Bone marrow aspirate smear · 40× oil immersion.
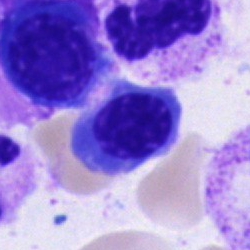The classification is erythroblast.